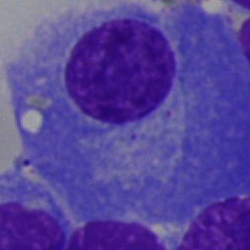

Q: What is the morphological classification of this cell?
A: A plasma cell.